250 by 250 pixels; bone marrow aspirate smear
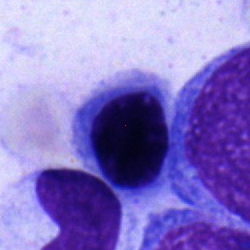 The cell shown is an erythroblast.